Bone marrow smear — 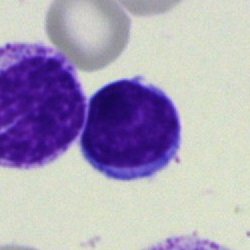

Specimen: bone marrow smear.
Cell type: lymphocyte.
Lineage: lymphoid.